Bone marrow smear
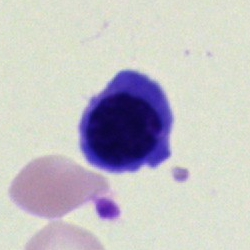

Cell type: erythroblast.